Peripheral blood film: 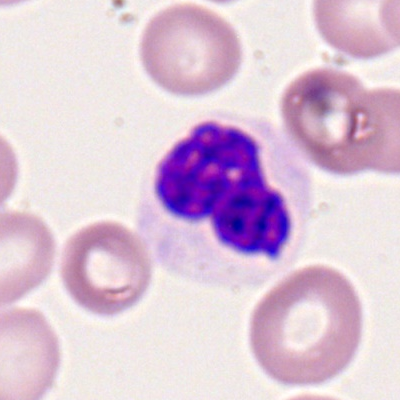 This is a polymorphonuclear neutrophil.